Cropped around one cell. 250 by 250 pixels. Bone marrow aspirate smear: 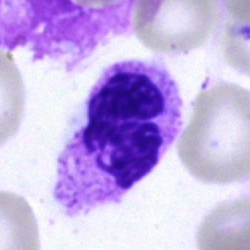
Classification — polymorphonuclear neutrophil.